Peripheral blood smear:
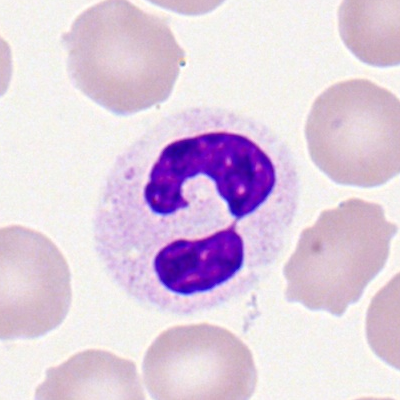The cell is polymorphonuclear neutrophil.